Brightfield, 40× oil-immersion objective · bone marrow smear · image size 250×250: 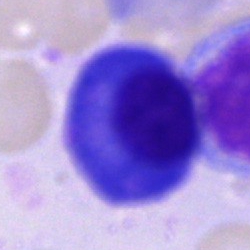Cell — plasma cell.